Bone marrow aspirate smear; image size 250×250: 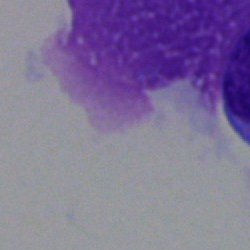 Artifact.